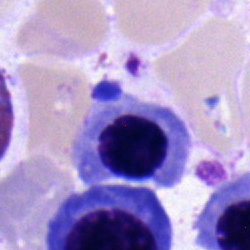
Morphological class: nucleated red blood cell.